Bone marrow smear — 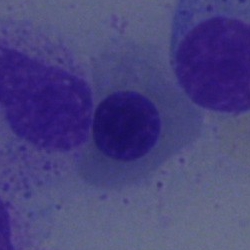

Impression — normoblast.